Bone marrow smear.
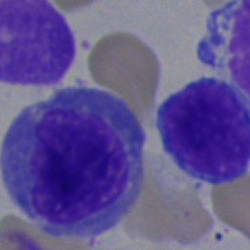Nucleated red cell.